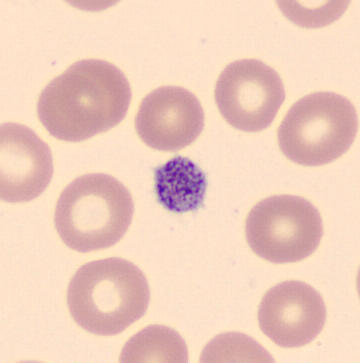
Peripheral blood film. Classification: platelet (thrombocyte).